Bone marrow aspirate smear: 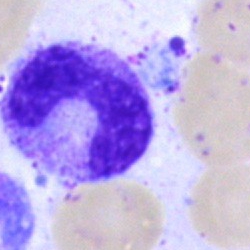
Q: What is the morphological classification of this cell?
A: A band-form neutrophil.